MGG-stained. Single-cell crop. Bone marrow smear — 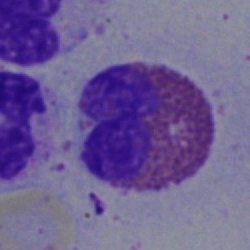This is an eosinophil.